Bone marrow aspirate smear — 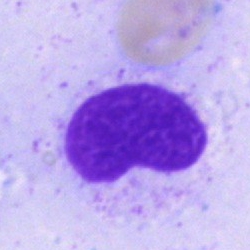
Specimen: bone marrow smear.
Classification: artefact.